Bone marrow smear. 250 by 250 pixels — 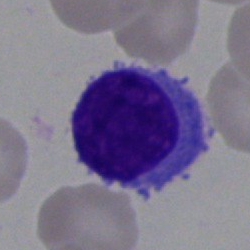 Q: Which cell type is shown here?
A: This is a lymphocyte.